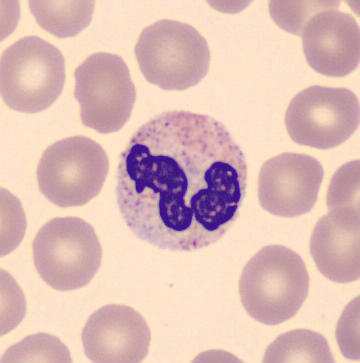 Cell type — polymorphonuclear neutrophil.